250×250 · bone marrow aspirate smear:
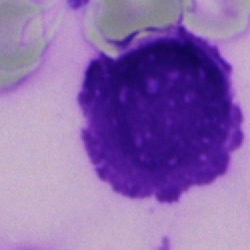Artefact.